Bone marrow aspirate smear.
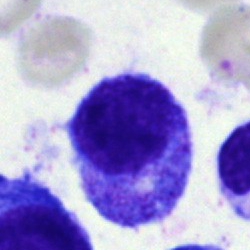

This is a myelocyte.